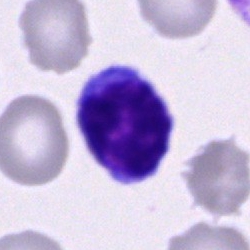

Morphological class = lymphocyte.